Bone marrow aspirate smear. Single-cell crop. Image size 250×250: 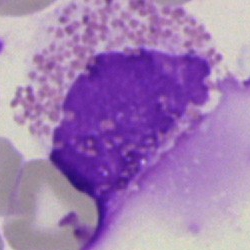 Cell type: artefact.